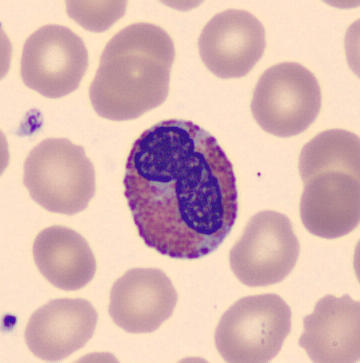

Eosinophilic granulocyte. Image: May-Grünwald-Giemsa-stained; peripheral blood smear; image size 360×363.